Bone marrow smear: 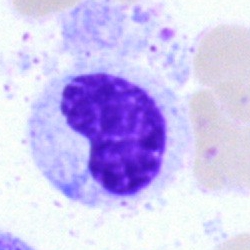
Morphological class — metamyelocyte.